Bone marrow aspirate smear — 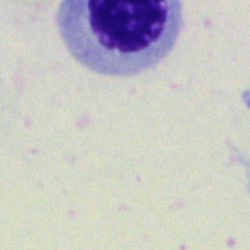Specimen: bone marrow smear.
Classification: artifact.